Bone marrow aspirate smear.
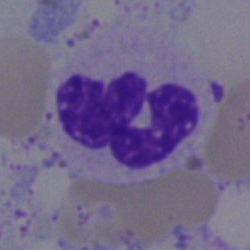Segmented neutrophil.